May-Grünwald-Giemsa/Pappenheim stain; cropped around one cell; bone marrow smear — 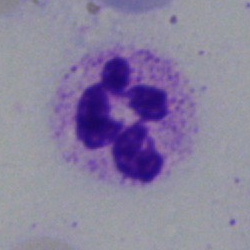
Morphology consistent with a polymorphonuclear neutrophil.